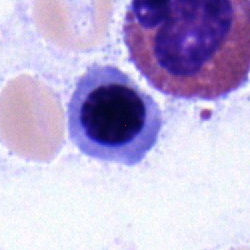 A nucleated red blood cell.